Peripheral blood smear — 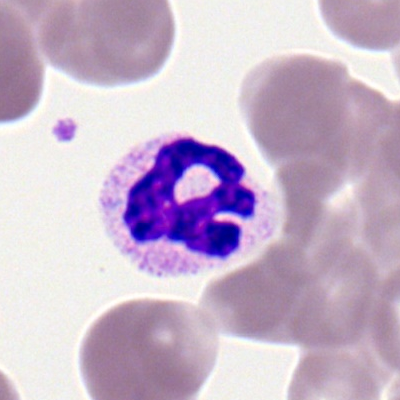 A polymorphonuclear neutrophil.